Peripheral blood film
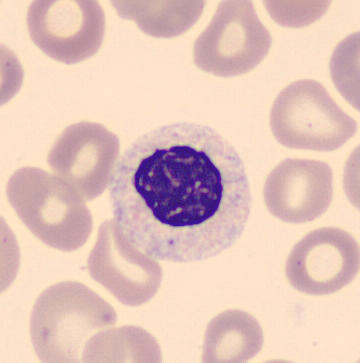
Specimen: peripheral blood film.
Cell: myelocyte.